Peripheral blood smear.
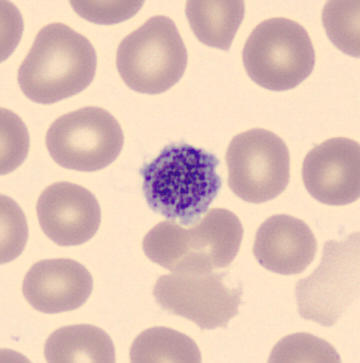Q: What is shown here?
A: This is a thrombocyte.